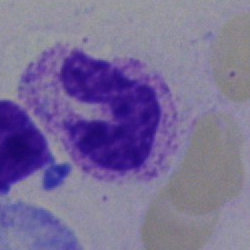

Single-cell crop from a bone marrow smear: neutrophil (band).